Bone marrow smear — 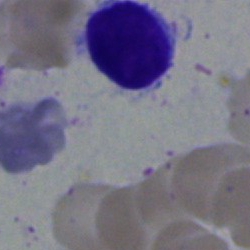

Showing a lymphocyte.